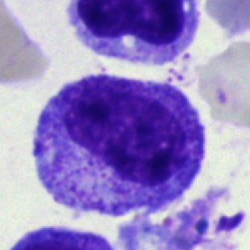
{"cell_type": "progranulocyte"}